Pappenheim-stained; bone marrow smear
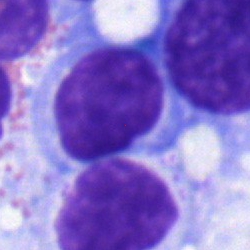 Q: What type of cell is this?
A: Lymphocyte.